MGG stain · peripheral blood smear.
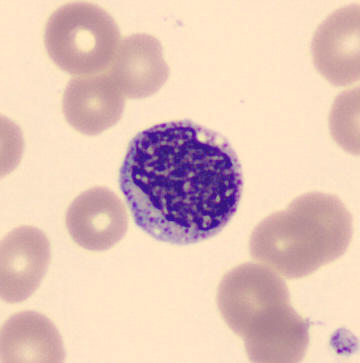
This is a myelocyte.